40× oil immersion. Bone marrow aspirate smear.
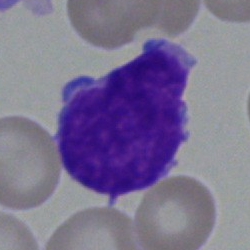 Q: What cell is this?
A: Blast.